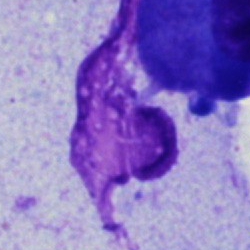Morphology — artifact.